Bone marrow aspirate smear:
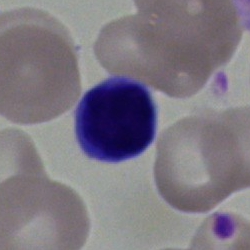

The morphological class is lymphocyte.